MGG-stained · bone marrow aspirate smear
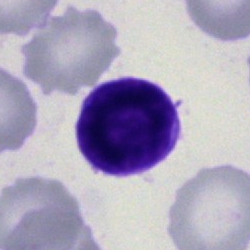

Classification: lymphocyte.